Cell of interest centered in the field. Peripheral blood film:
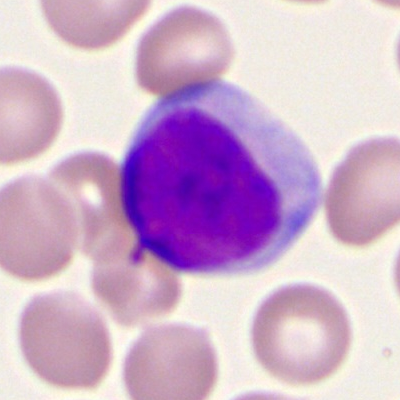 Q: Which cell type is shown here?
A: A myeloid blast.